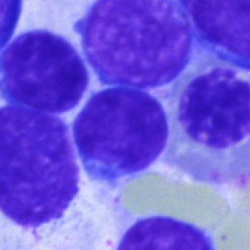 The classification is lymphocyte.